100× objective, oil immersion. Peripheral blood film: 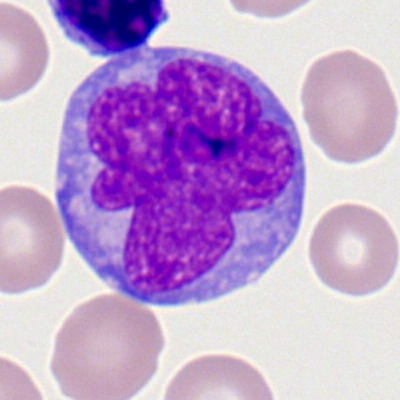 Specimen: peripheral blood smear.
Classification: myeloblast.